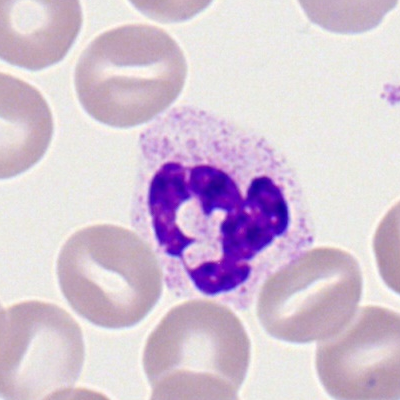
Neutrophil (segmented).